Peripheral blood smear. Cell of interest centered in the field — 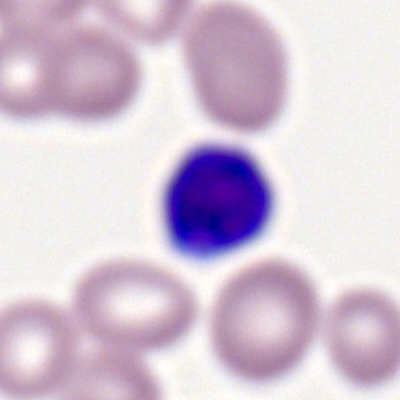 Showing a typical lymphocyte.